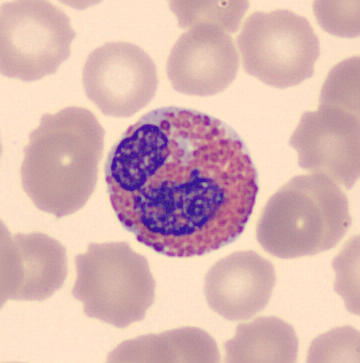 Peripheral blood film · May Grünwald-Giemsa stain.
Classification = eosinophil.